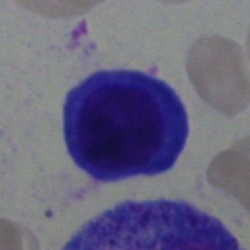The cell is normoblast.